MGG-stained; bone marrow smear
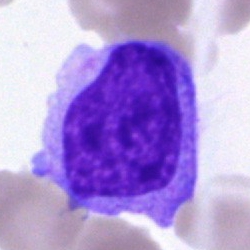 Morphology consistent with a blast cell.